Bone marrow smear — 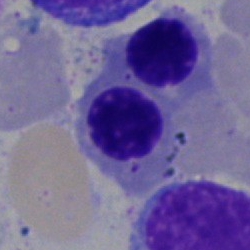Showing a nucleated red blood cell.